Bone marrow smear.
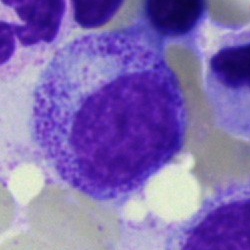

Cell at the center identified as a myelocyte.